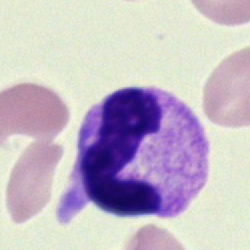Impression → segmented neutrophil.